Bone marrow aspirate smear
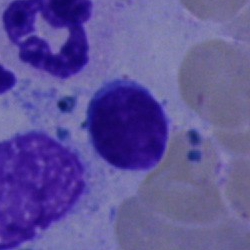 The cell shown is a lymphocyte.